Bone marrow aspirate smear: 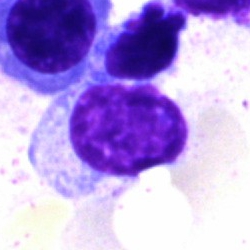 Morphology consistent with a lymphocyte.